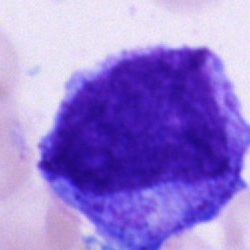 Cell: promyelocyte.